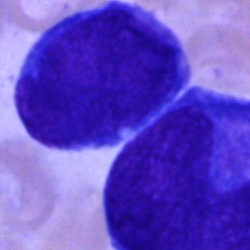

Q: Identify the cell.
A: It is a blast.